Peripheral blood smear.
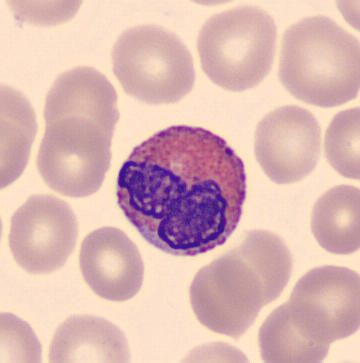Cell type = eosinophil.